May-Grünwald-Giemsa/Pappenheim stain; bone marrow smear:
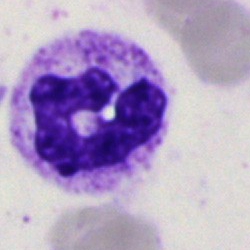Showing a polymorphonuclear neutrophil.